Bone marrow smear · 250 by 250 pixels.
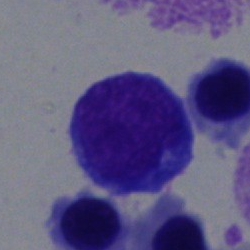
Showing a lymphocyte.